Bone marrow aspirate smear
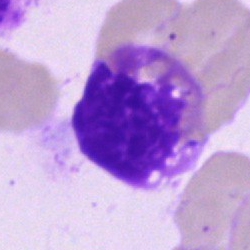

Cell — artefact.